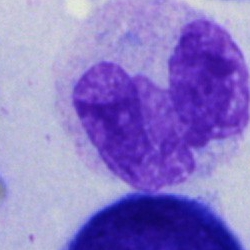
Morphology consistent with a neutrophil (band).